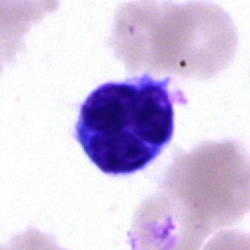
Cell — lymphocyte.